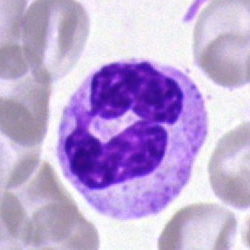 Bone marrow aspirate smear, cell at the center — polymorphonuclear neutrophil.